Bone marrow smear; May-Grünwald-Giemsa/Pappenheim stain.
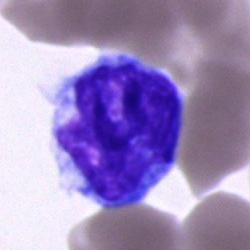 Impression — monocyte.